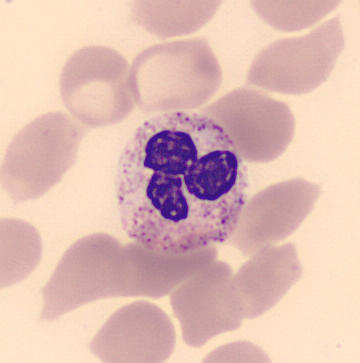 Preparation: MGG-stained; peripheral blood smear.

A segmented neutrophil.